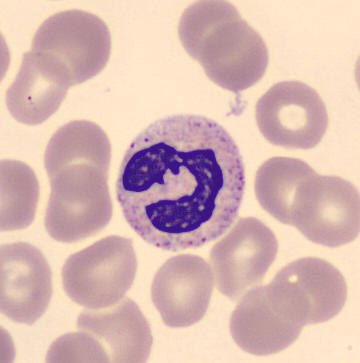Single-cell crop from a peripheral blood smear: neutrophil (segmented).